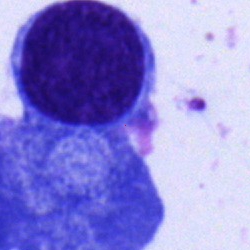 Specimen: bone marrow aspirate smear.
Cell type: plasmacyte.